Bone marrow smear; field centered on one cell; 250 by 250 pixels:
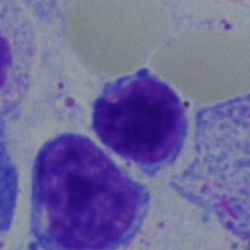The cell shown is a lymphocyte.